Bone marrow smear:
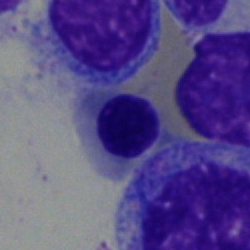 The cell shown is a normoblast.